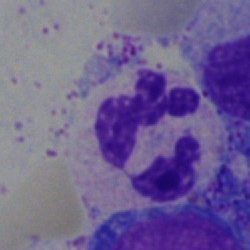Cell at the center identified as a neutrophil (segmented).